Bone marrow smear
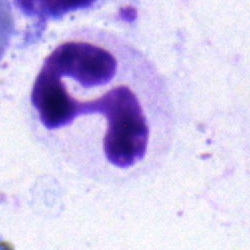 Cell: neutrophil (segmented).